Bone marrow smear · 40× objective, oil immersion
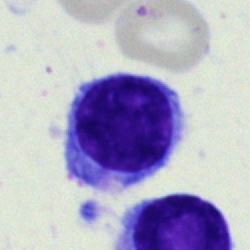

Q: Identify the cell.
A: It is a lymphocyte.